400×400. Peripheral blood smear. 100× oil immersion:
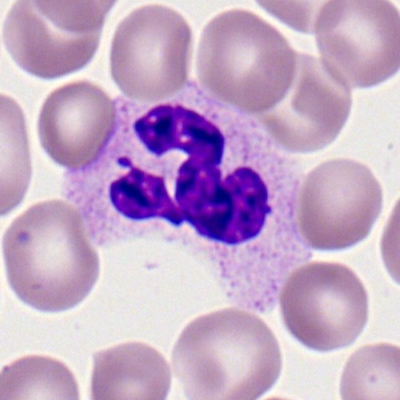

{"cell_type": "polymorphonuclear neutrophil", "lineage": "myeloid"}